Bone marrow aspirate smear; 40× oil immersion.
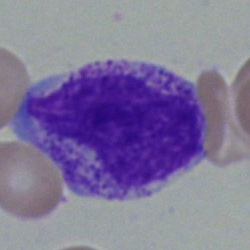Morphology — myelocyte.